Brightfield microscopy, 40× oil immersion. Bone marrow smear:
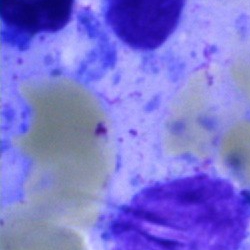 This is an artifact.